Bone marrow smear.
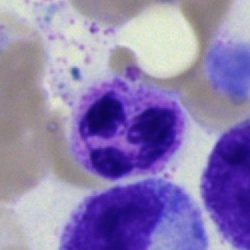

Q: What cell is this?
A: This is a neutrophil (segmented).